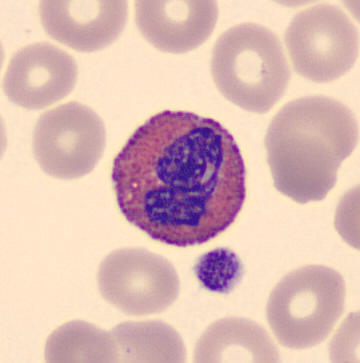
Showing an eosinophil.

Acquisition: Peripheral blood film.